Bone marrow aspirate smear: 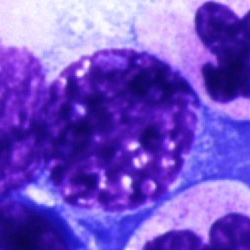 Nucleated red blood cell.